Peripheral blood smear — 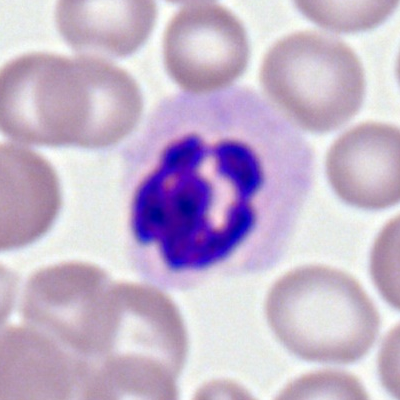
Morphology consistent with a neutrophil (segmented).